May-Grünwald-Giemsa stain; bone marrow smear; image size 250×250: 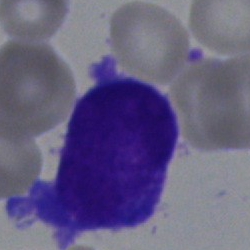This is a blast cell.